Bone marrow aspirate smear. May-Grünwald-Giemsa stain — 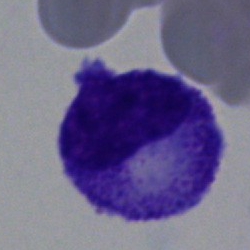Morphology consistent with a progranulocyte.